Bone marrow smear.
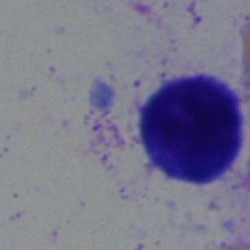 Classification: lymphocyte.